Bone marrow aspirate smear · 40× oil immersion:
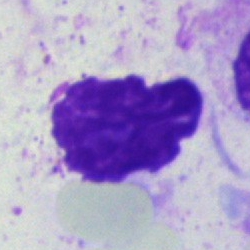Cell at the center identified as an artefact.